Bone marrow aspirate smear — 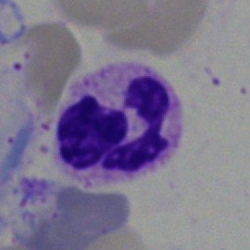
Classification: neutrophil (segmented).